Bone marrow smear · 250 by 250 pixels: 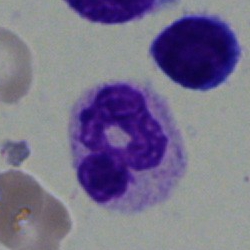
Cell at the center identified as a neutrophil (segmented).